Bone marrow smear
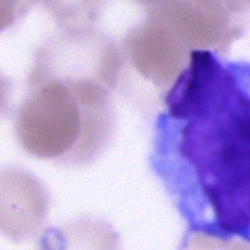

Unidentifiable cell.